Romanowsky-stained. Brightfield, 100× oil-immersion objective. Peripheral blood film
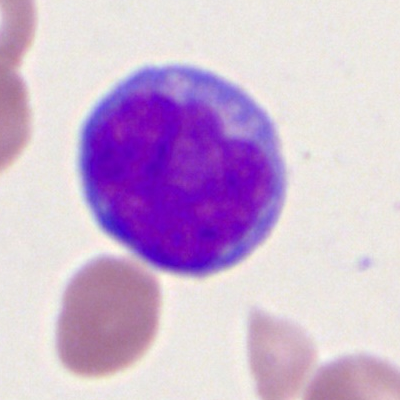
Impression → myeloid blast.